MGG-stained · bone marrow smear
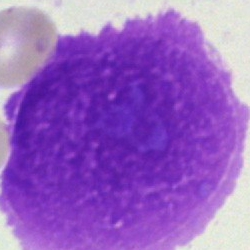This is an artefact.